MGG-stained; bone marrow smear: 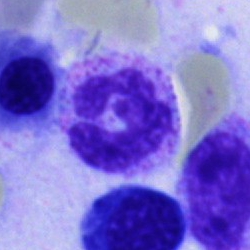
Q: Which cell type is shown here?
A: This is a neutrophil (segmented).